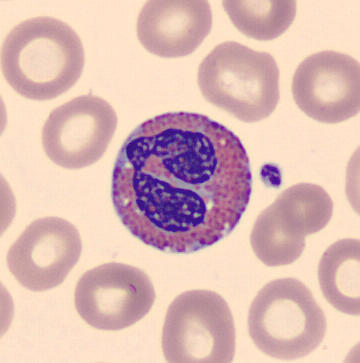

Classification: eosinophilic granulocyte.